Bone marrow smear:
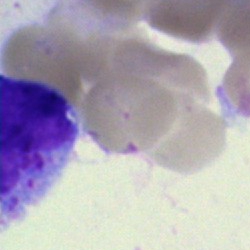 An artifact.